Cropped around one cell. Bone marrow aspirate smear. 40× oil immersion: 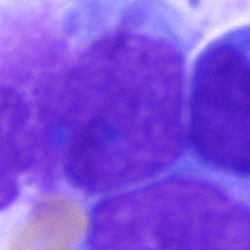The classification is artifact.